Peripheral blood film
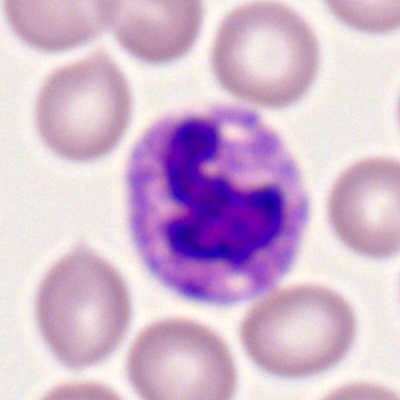 Classification = polymorphonuclear neutrophil.